Bone marrow smear: 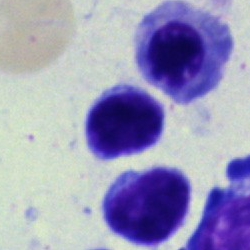 The cell shown is a lymphocyte.